Single-cell crop. Bone marrow smear:
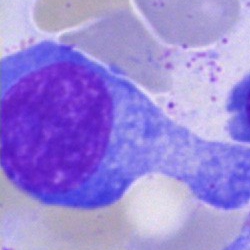

Q: Identify the cell.
A: A plasma cell.